Bone marrow smear — 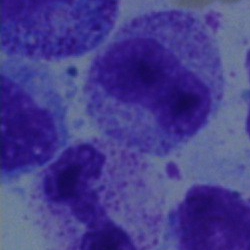 The morphological class is metamyelocyte.